May-Grünwald-Giemsa/Pappenheim stain. Bone marrow aspirate smear — 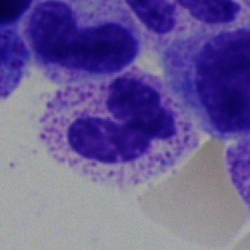

Q: What is the morphological classification of this cell?
A: It is a neutrophil (segmented).